250×250 px · bone marrow aspirate smear: 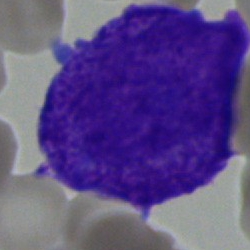

Impression → blast cell.